CellaVision DM96; peripheral blood smear
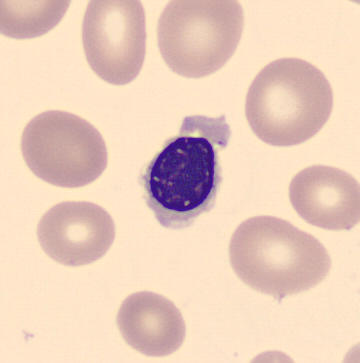
Cell type — normoblast.